40× objective, oil immersion · bone marrow aspirate smear:
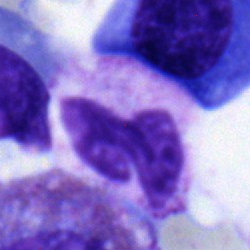
Q: Identify the cell.
A: Band neutrophil.